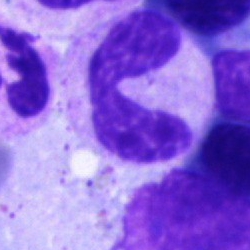A neutrophil (band) on a bone marrow smear.